250×250 px; bone marrow smear; cell of interest centered in the field — 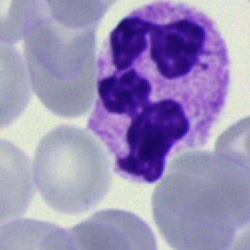Cell — polymorphonuclear neutrophil.